Bone marrow aspirate smear:
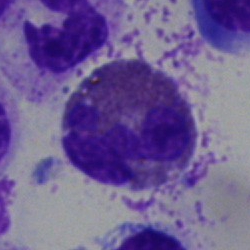Morphology — eosinophilic granulocyte.